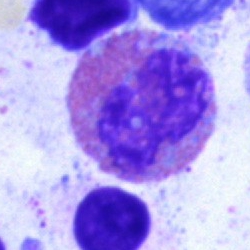
Specimen: bone marrow smear.
Cell: eosinophil.